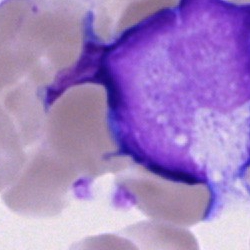
Classification — artefact.